Image size 250×250 · bone marrow aspirate smear: 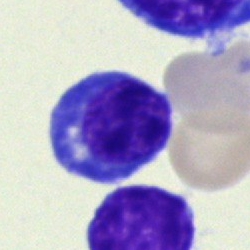{"cell_type": "nucleated red blood cell", "lineage": "erythroid"}